Bone marrow aspirate smear; 250×250; MGG-stained.
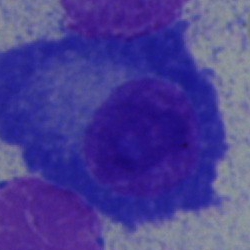
The cell shown is a plasmacyte.